Single-cell crop; bone marrow smear: 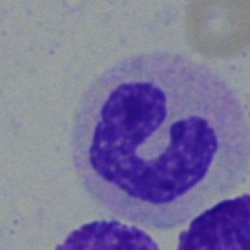

Cell = band-form neutrophil.